Peripheral blood smear.
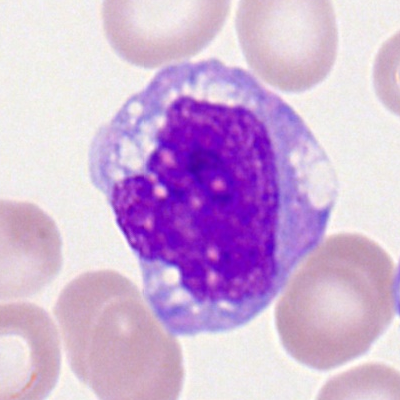
Specimen: peripheral blood smear.
Cell: monocyte.